Bone marrow aspirate smear. Cropped around one cell: 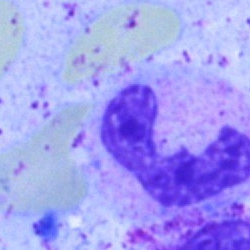{"cell_type": "neutrophil (segmented)", "lineage": "myeloid"}